Peripheral blood film: 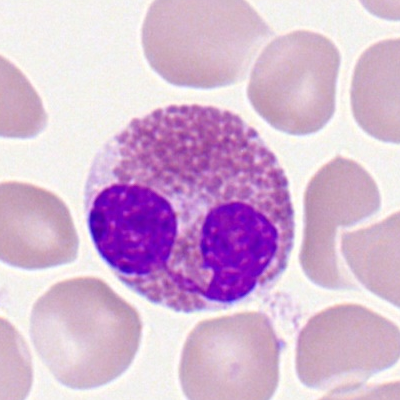

Q: What cell is this?
A: It is an eosinophil.